Bone marrow smear — 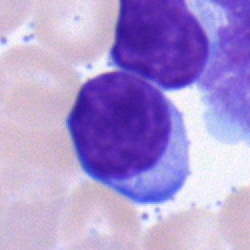 A lymphocyte.